Cell of interest centered in the field; bone marrow smear:
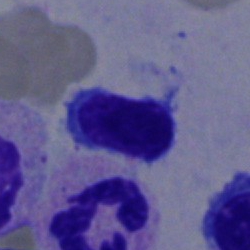Specimen: bone marrow smear.
Classification: lymphocyte.
Lineage: lymphoid.